Cell of interest centered in the field; bone marrow smear.
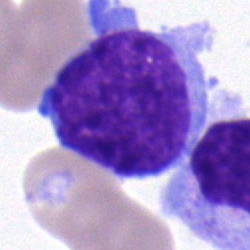 Q: Which cell type is shown here?
A: Lymphocyte.